Bone marrow smear — 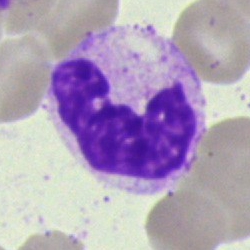 Q: Identify the cell.
A: This is a neutrophil (segmented).